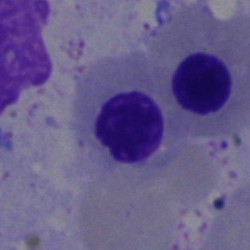Morphology — nucleated red cell.